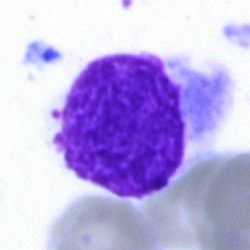

{"cell_type": "artifact"}